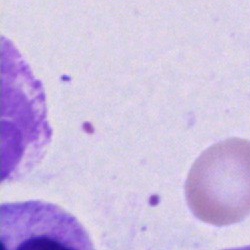
Q: What is shown here?
A: Artefact.